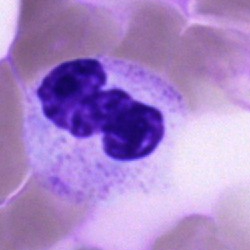 Q: What is the morphological classification of this cell?
A: It is a polymorphonuclear neutrophil.